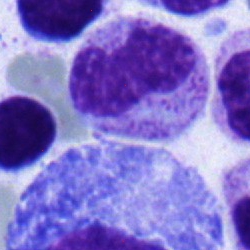Q: What is shown here?
A: Metamyelocyte.